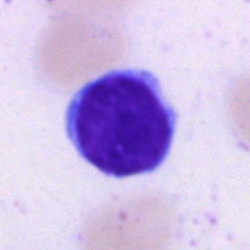
Classification: lymphocyte.